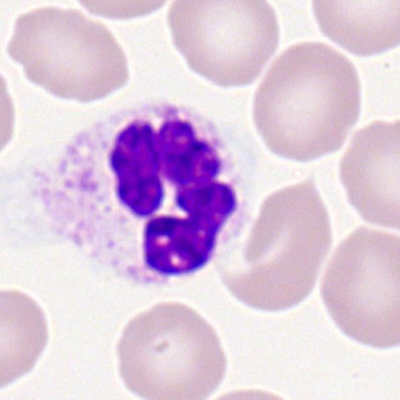Segmented neutrophil.